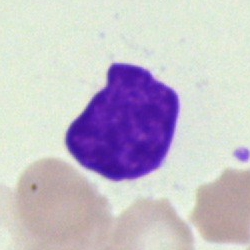

Cell type = artifact.